Bone marrow smear — 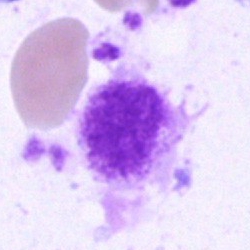Q: What is shown here?
A: An artifact.